Peripheral blood smear — 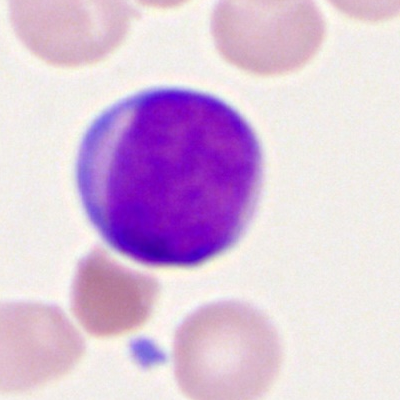

This is a myeloid blast.